May-Grünwald-Giemsa stain · image size 250×250 · bone marrow aspirate smear
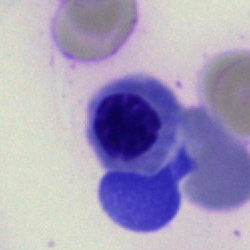Classification — nucleated red blood cell.